May-Grünwald-Giemsa/Pappenheim stain · bone marrow smear.
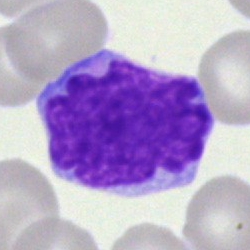
Cell type — blast cell.